Bone marrow smear. May-Grünwald-Giemsa/Pappenheim stain. Brightfield, 40× oil-immersion objective: 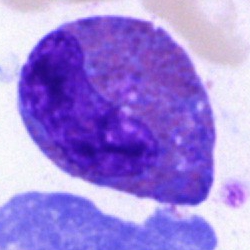Q: Which cell type is shown here?
A: Eosinophilic granulocyte.